Bone marrow aspirate smear:
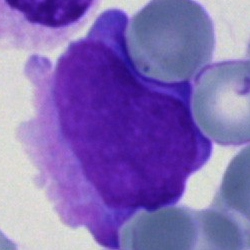Morphology — blast cell.